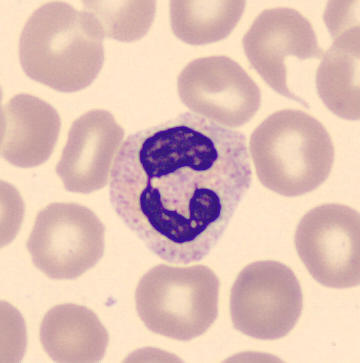 The cell shown is a neutrophil (segmented).
Preparation: Peripheral blood smear.